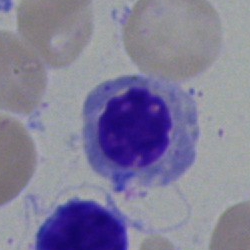
The cell is erythroblast.